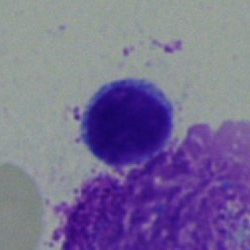Lymphocyte.